40× objective, oil immersion. Bone marrow smear — 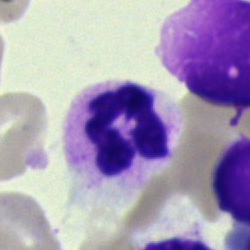Q: What is the morphological classification of this cell?
A: Neutrophil (segmented).